Bone marrow aspirate smear: 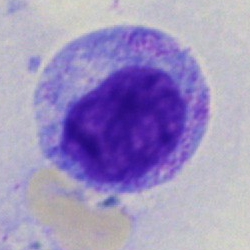 The cell shown is a myelocyte.